Bone marrow aspirate smear. Pappenheim-stained:
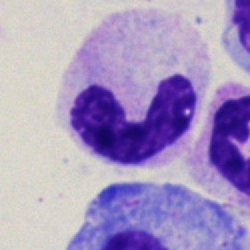

Cell = neutrophil (band).